Bone marrow smear; 250×250
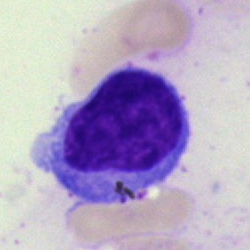Cell type — lymphocyte.